Bone marrow aspirate smear — 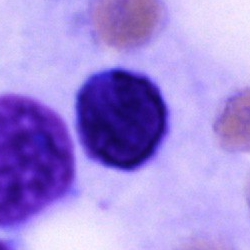 Morphology → unidentifiable cell.